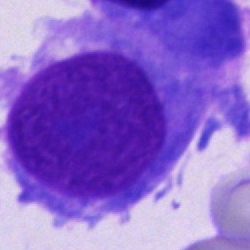

Specimen: bone marrow aspirate smear.
Morphological class: other cell.